Bone marrow aspirate smear.
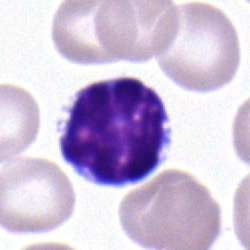Cell at the center identified as a lymphocyte.